Bone marrow smear · brightfield microscopy, 40× oil immersion · May-Grünwald-Giemsa stain.
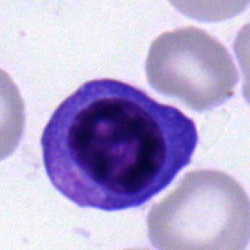 Cell type = plasma cell.